Bone marrow smear:
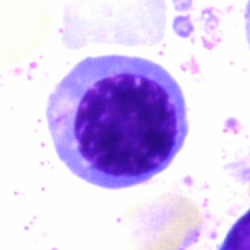Cell = erythroblast.